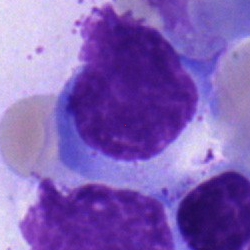

Q: Which cell type is shown here?
A: A lymphocyte.